Bone marrow aspirate smear; cell of interest centered in the field; MGG-stained
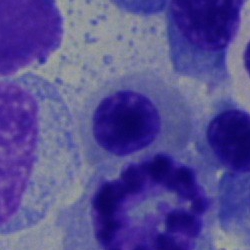

A nucleated red blood cell.